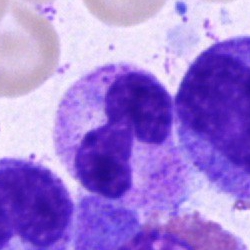

A polymorphonuclear neutrophil on a bone marrow smear.